Image size 250×250. May-Grünwald-Giemsa stain. Bone marrow smear:
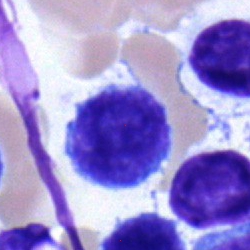

Impression — lymphocyte.